Bone marrow aspirate smear
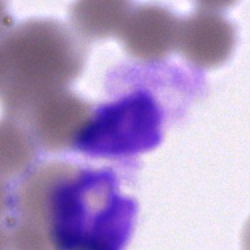

Cell — neutrophil (segmented).